Peripheral blood smear. Romanowsky-stained
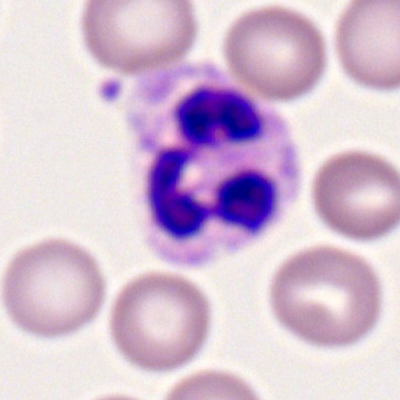

This is a segmented neutrophil.